Bone marrow aspirate smear; field centered on one cell; 40× oil immersion — 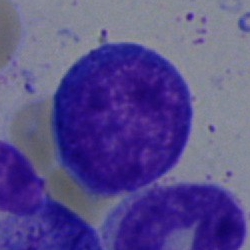
Showing a pronormoblast.